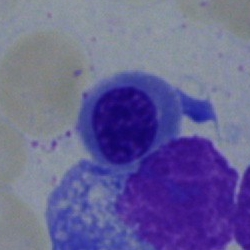{"cell_type": "nucleated red blood cell"}